Bone marrow aspirate smear:
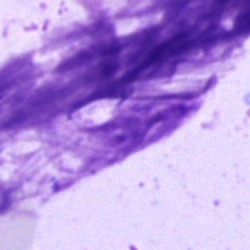 Specimen: bone marrow smear.
Cell: artifact.